Brightfield, 40× oil-immersion objective. Bone marrow smear: 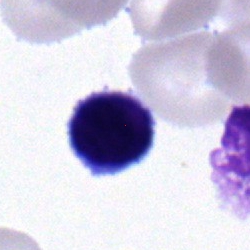
Cell at the center identified as a lymphocyte.